Peripheral blood film; Romanowsky stain: 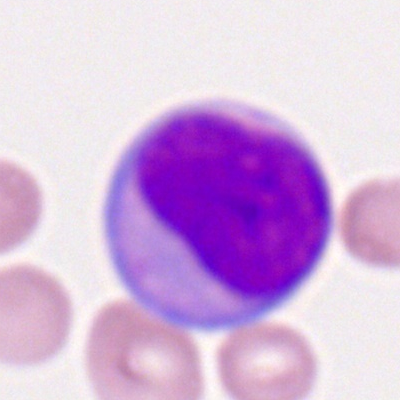
Q: What cell is this?
A: It is a myeloid blast.